Bone marrow smear · cropped around one cell: 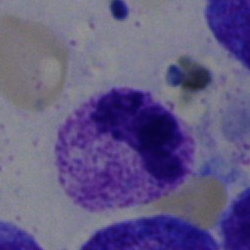 Impression — polymorphonuclear neutrophil.